Bone marrow smear; May-Grünwald-Giemsa stain; 250×250 px.
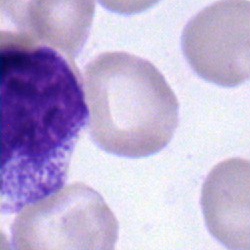 Impression — myelocyte.